Bone marrow aspirate smear.
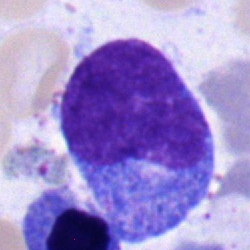Blast cell.